Bone marrow aspirate smear: 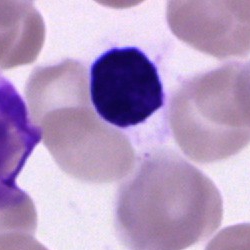
Specimen: bone marrow smear.
Cell type: unidentifiable cell.